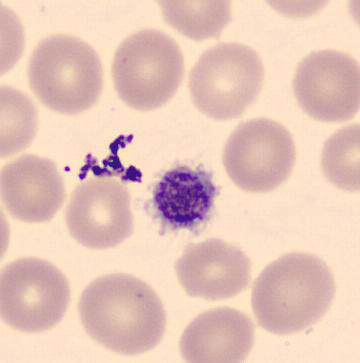

Acquisition: Peripheral blood film. {"cell_type": "thrombocyte"}